Peripheral blood film — 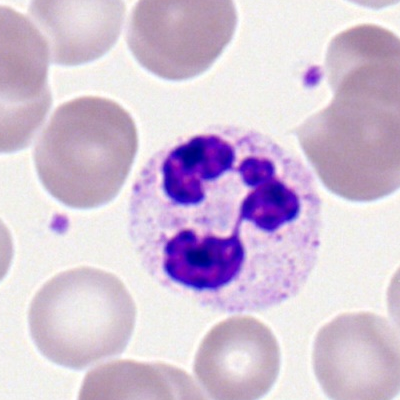 Impression → polymorphonuclear neutrophil.